Peripheral blood film:
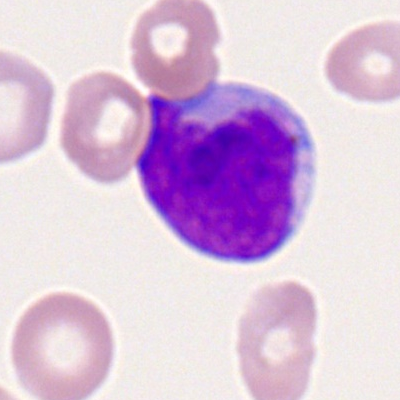 Classification: myeloid blast.